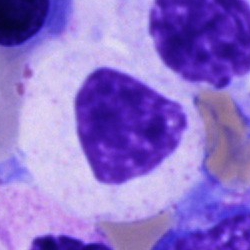 Classification — unidentifiable cell.